Brightfield microscopy, 40× oil immersion; bone marrow aspirate smear; single-cell crop: 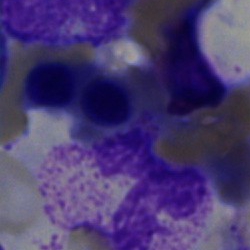A segmented neutrophil.